250×250 px; bone marrow aspirate smear:
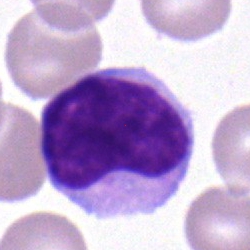

Specimen: bone marrow aspirate smear.
Cell: lymphocyte.